Bone marrow smear.
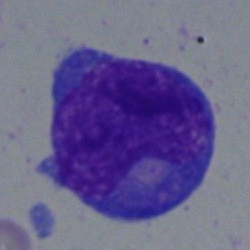 Morphology consistent with a blast.